Peripheral blood film — 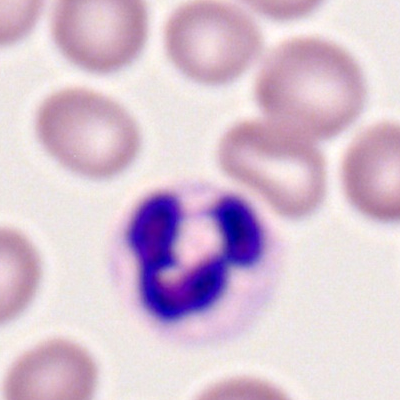
The cell shown is a polymorphonuclear neutrophil.